Bone marrow smear — 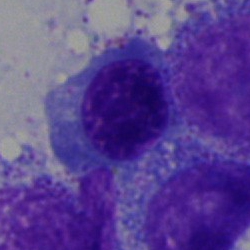{"cell_type": "erythroblast", "lineage": "erythroid"}